Bone marrow aspirate smear. Cell of interest centered in the field
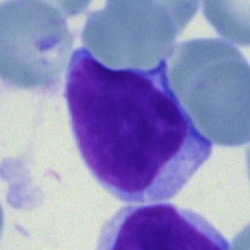Specimen: bone marrow aspirate smear.
Cell type: lymphocyte.
Lineage: lymphoid.